Romanowsky stain · peripheral blood smear.
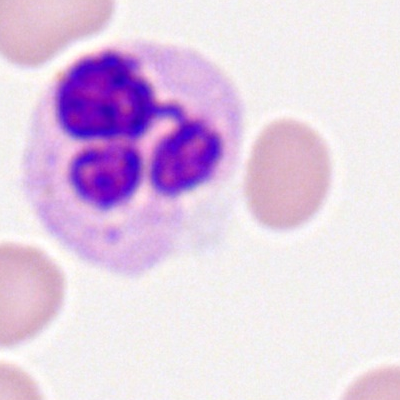

Neutrophil (segmented).